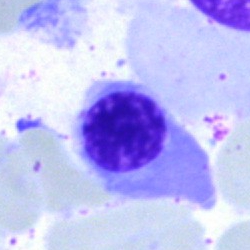Showing a nucleated red blood cell.